Bone marrow aspirate smear
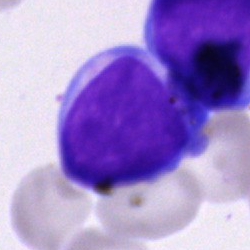 {"cell_type": "blast"}